250×250 · bone marrow smear
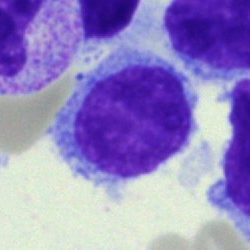

{"cell_type": "hairy cell", "lineage": "lymphoid"}